Bone marrow smear · May-Grünwald-Giemsa stain · cell of interest centered in the field: 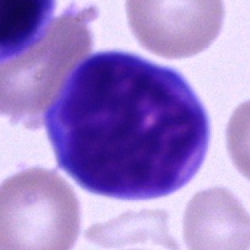

Blast.